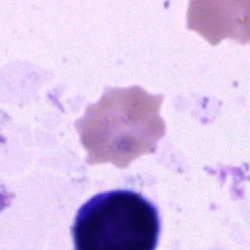
{"cell_type": "unidentifiable cell"}